40× oil immersion; bone marrow smear:
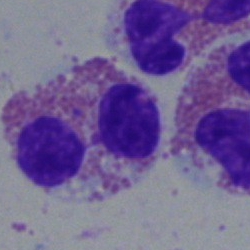 Cell type — eosinophil.